Bone marrow aspirate smear. Cell of interest centered in the field — 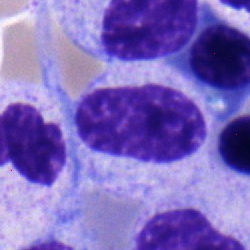 This is a neutrophil (segmented).